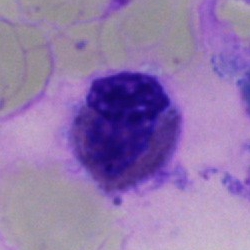
Morphological class — eosinophilic granulocyte.